Bone marrow smear — 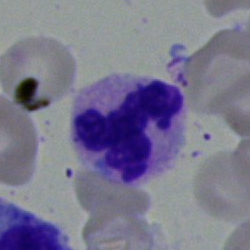Showing a neutrophil (segmented).